250×250. May-Grünwald-Giemsa/Pappenheim stain. Bone marrow smear — 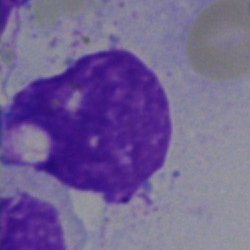
Morphology — artefact.